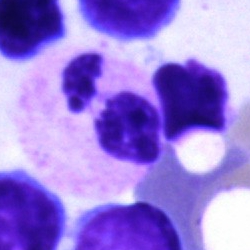 The cell type is segmented neutrophil.